Bone marrow aspirate smear
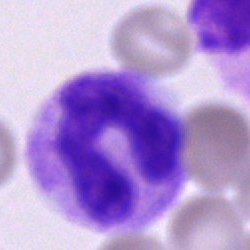{"cell_type": "stab cell", "lineage": "myeloid"}